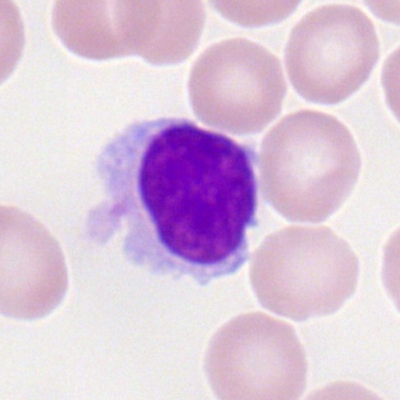This is a typical lymphocyte.